Pappenheim-stained. Bone marrow aspirate smear:
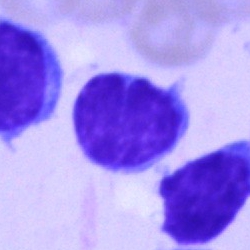Classification — lymphocyte.